40× objective, oil immersion · bone marrow aspirate smear — 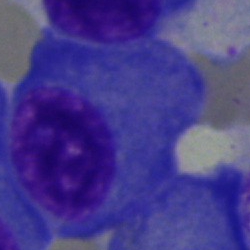Morphological class = plasmacyte.